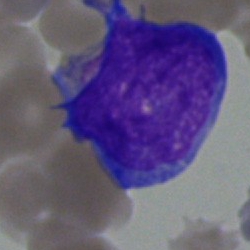Classification: blast cell.